250×250 px; bone marrow aspirate smear; May-Grünwald-Giemsa/Pappenheim stain: 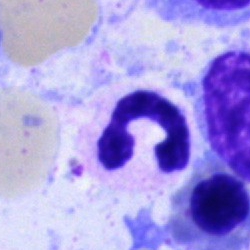

The morphological class is neutrophil (segmented).